Bone marrow aspirate smear. Single-cell crop: 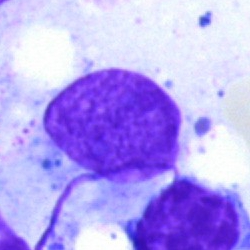
Showing an artefact.